Bone marrow aspirate smear — 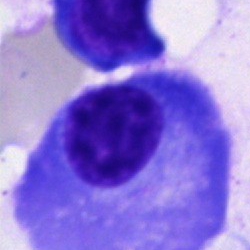 Impression — plasmacyte.